Bone marrow aspirate smear — 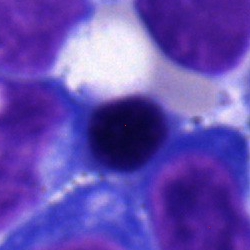

This is a nucleated red blood cell.